Bone marrow aspirate smear — 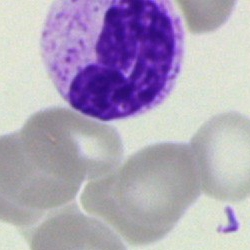Cell at the center identified as a segmented neutrophil.